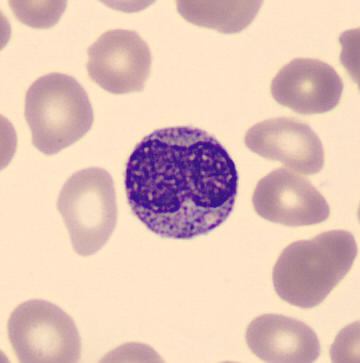 Cell — metamyelocyte.